Bone marrow aspirate smear: 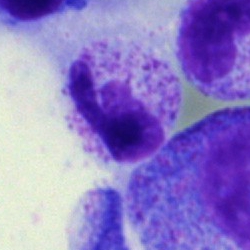

Morphological class = neutrophil (segmented).